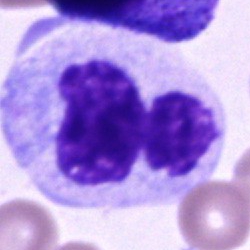

Q: What is shown here?
A: A segmented neutrophil.